Bone marrow smear: 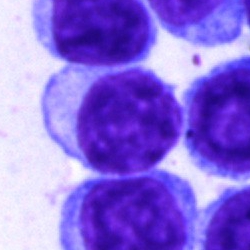
Classification — lymphocyte.